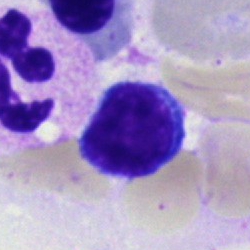Specimen: bone marrow smear.
Cell type: lymphocyte.
Lineage: lymphoid.